Bone marrow smear
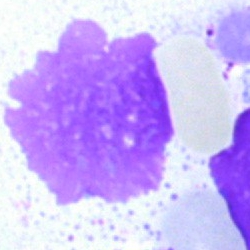Morphology consistent with an artefact.